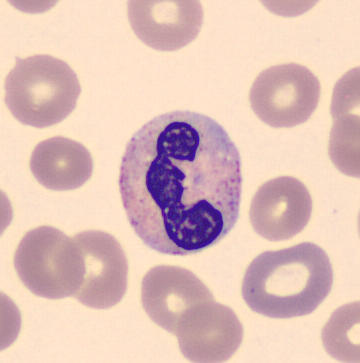The cell is polymorphonuclear neutrophil.